250×250; bone marrow smear:
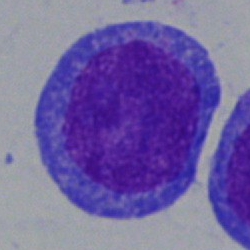A blast cell.